Bone marrow aspirate smear:
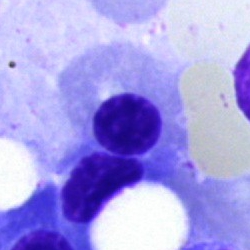
A normoblast.